Bone marrow smear.
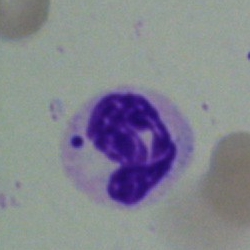 Morphology — polymorphonuclear neutrophil.